250×250; 40× oil immersion; bone marrow smear
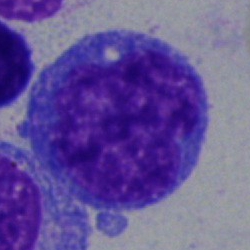 Morphology → progranulocyte.